Bone marrow aspirate smear. Pappenheim-stained.
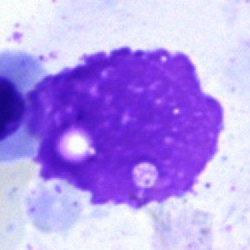
Cell — artifact.